Bone marrow aspirate smear; 250 by 250 pixels:
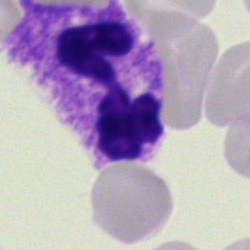 A neutrophil (segmented).